Bone marrow aspirate smear: 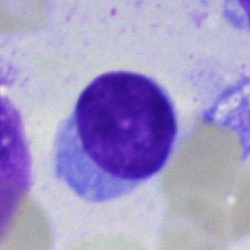The cell is lymphocyte.